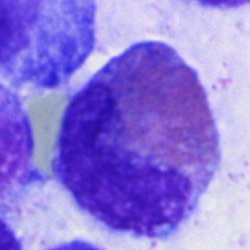Cell type — eosinophilic granulocyte.